Bone marrow aspirate smear; field centered on one cell.
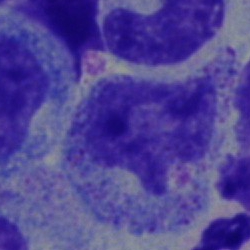

Classification — myelocyte.